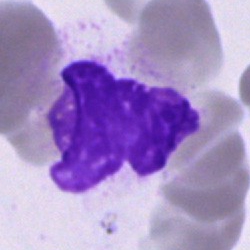 Specimen: bone marrow smear.
Cell type: unidentifiable cell.